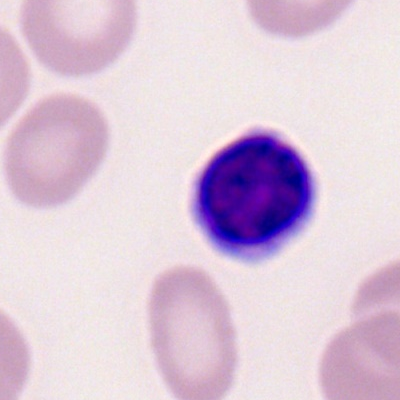

Morphological class = typical lymphocyte.